Peripheral blood smear: 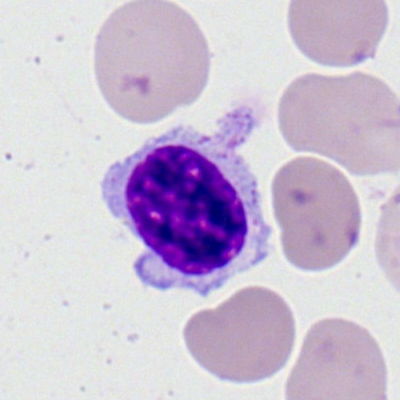Cell type = lymphocyte.